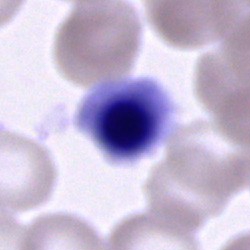Specimen: bone marrow smear.
Morphological class: erythroblast.
Lineage: erythroid.